250×250 px · bone marrow smear.
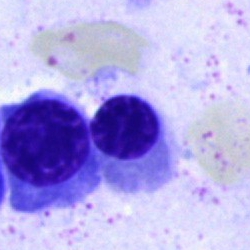
Q: What is the morphological classification of this cell?
A: An erythroblast.